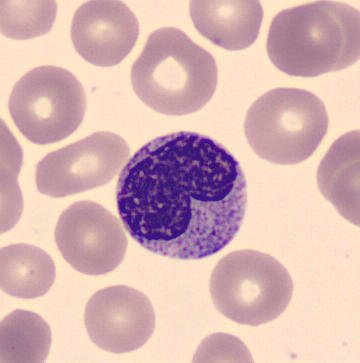

Peripheral blood smear. Cell type: metamyelocyte.